Peripheral blood smear — 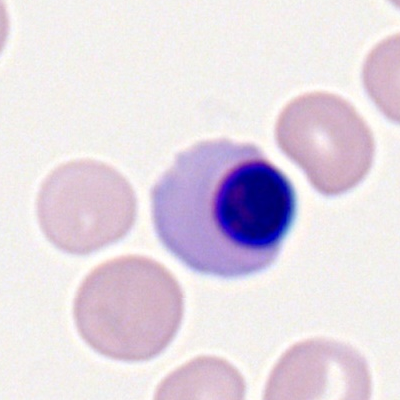

{"cell_type": "typical lymphocyte"}